Bone marrow aspirate smear — 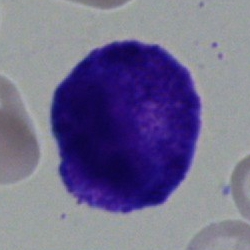
Cell at the center identified as a promyelocyte.